Bone marrow aspirate smear
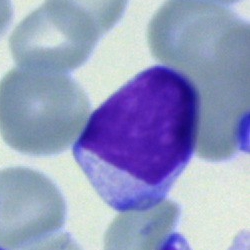

Cell at the center identified as a lymphocyte.